Bone marrow aspirate smear.
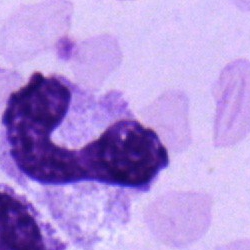
This is a segmented neutrophil.